Cropped around one cell · bone marrow aspirate smear: 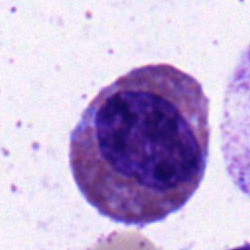 An eosinophilic granulocyte.